Bone marrow aspirate smear.
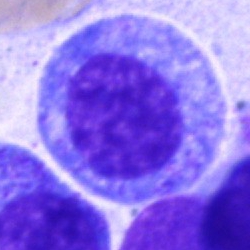

{"cell_type": "progranulocyte"}